Peripheral blood smear:
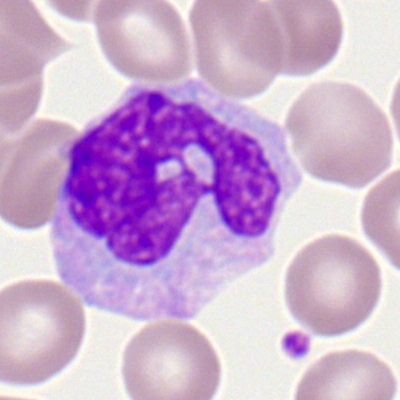
Morphology → monocyte.